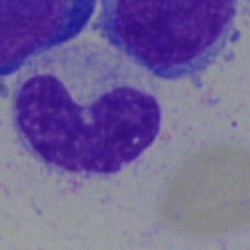

Cell = band neutrophil.